Bone marrow smear — 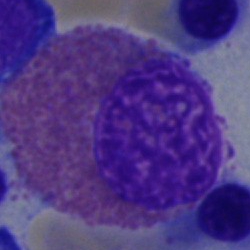Cell = eosinophilic granulocyte.